Bone marrow smear — 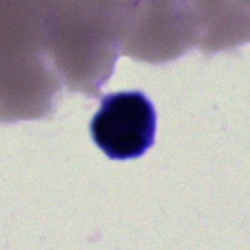

Cell — artefact.